Cropped around one cell · bone marrow smear.
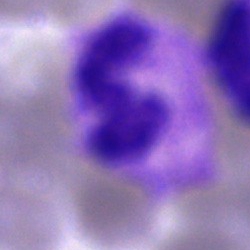
This is a polymorphonuclear neutrophil.